Bone marrow smear.
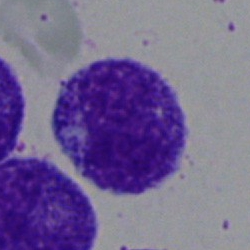The cell shown is a myelocyte.